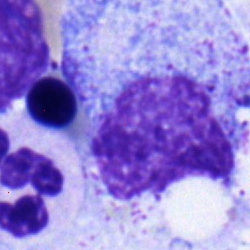

A progranulocyte.